Peripheral blood smear:
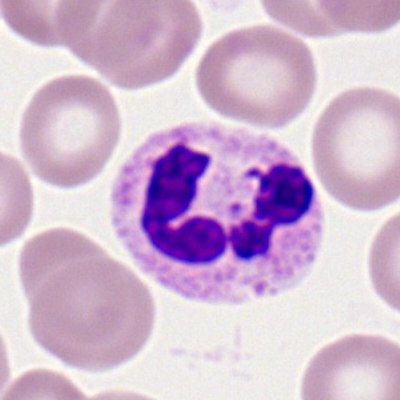

This is a segmented neutrophil.